Field centered on one cell. Bone marrow aspirate smear. Brightfield microscopy, 40× oil immersion: 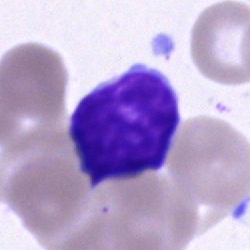

Classification: polymorphonuclear neutrophil.